Bone marrow smear — 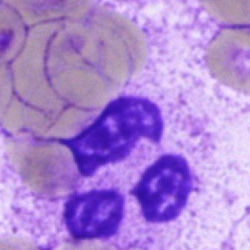Classification: segmented neutrophil.